Bone marrow aspirate smear; 250×250 — 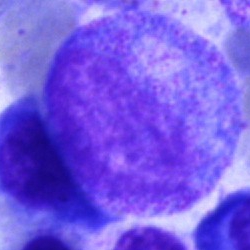Specimen: bone marrow smear.
Morphological class: progranulocyte.
Lineage: myeloid.